Bone marrow smear · May-Grünwald-Giemsa stain — 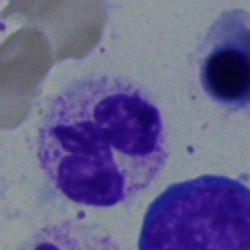

Morphology consistent with a segmented neutrophil.